Bone marrow aspirate smear:
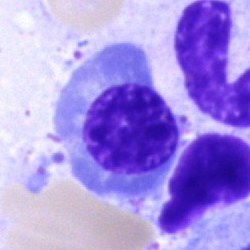
The cell shown is an erythroblast.